Bone marrow smear; 250×250.
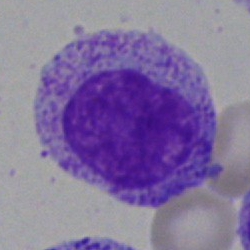Cell = myelocyte.